Bone marrow aspirate smear; 40× oil immersion; image size 250×250.
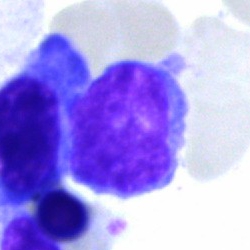Blast.